Image size 250×250. Bone marrow smear:
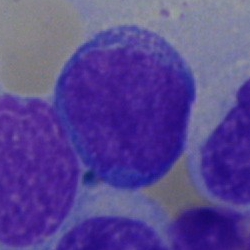
Specimen: bone marrow smear.
Classification: blast.